Field centered on one cell. Bone marrow smear
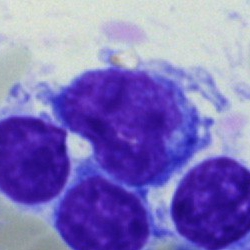
Cell type: lymphocyte.